Bone marrow aspirate smear:
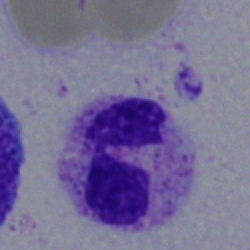

This is a segmented neutrophil.